250×250 · bone marrow smear.
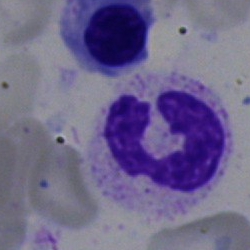Impression — segmented neutrophil.